Peripheral blood smear — 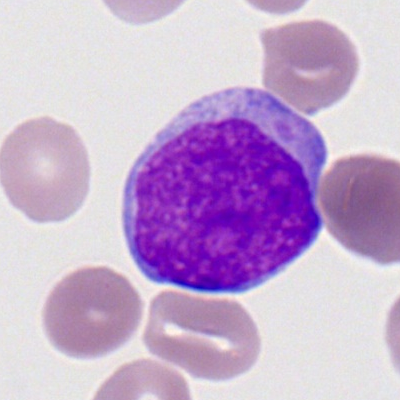
Morphological class: myeloblast.